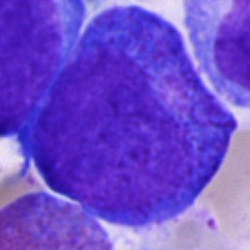
A promyelocyte on a bone marrow smear.